May-Grünwald-Giemsa/Pappenheim stain; bone marrow aspirate smear:
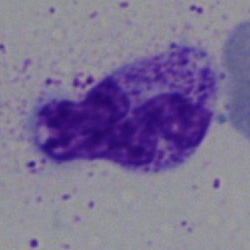{"cell_type": "neutrophil (segmented)", "lineage": "myeloid"}